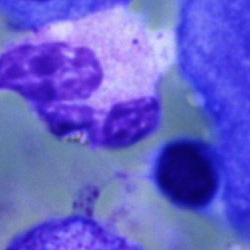 A neutrophil (segmented) on a bone marrow smear.